Brightfield, 40× oil-immersion objective · field centered on one cell · bone marrow aspirate smear: 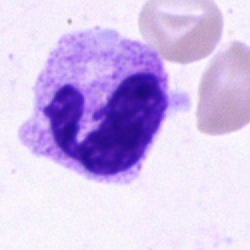Morphology — neutrophil (segmented).